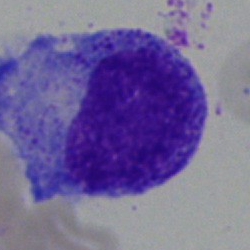
Q: What is shown here?
A: Promyelocyte.